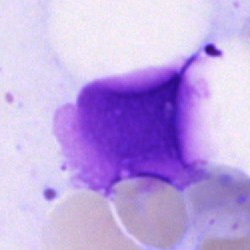

The cell shown is an artefact.